Cell of interest centered in the field · bone marrow aspirate smear.
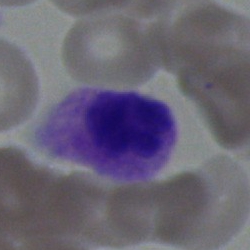

An artefact.